Bone marrow aspirate smear
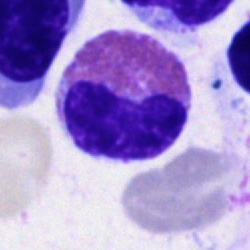 Specimen: bone marrow aspirate smear.
Morphological class: eosinophil.
Lineage: myeloid.